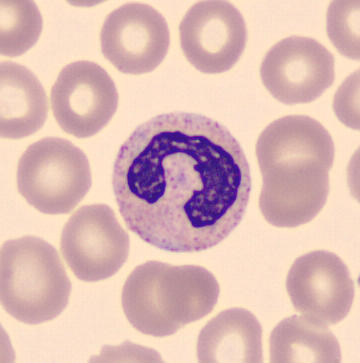Q: What is shown here?
A: A stab cell.
Peripheral blood film.